Bone marrow smear · 40× objective, oil immersion.
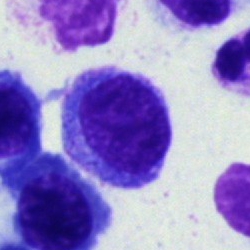

Showing a lymphocyte.